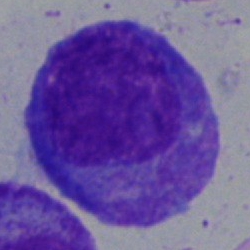

Morphological class — promyelocyte.